Brightfield, 40× oil-immersion objective. May-Grünwald-Giemsa/Pappenheim stain. Bone marrow smear
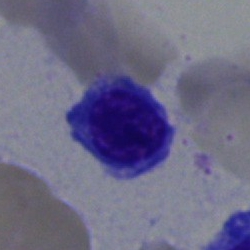This is a nucleated red cell.